250×250. Bone marrow aspirate smear. Cell of interest centered in the field: 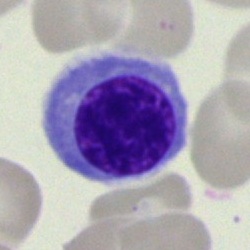

This is a nucleated red cell.